Bone marrow smear
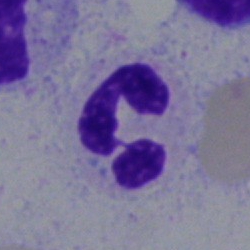 This is a polymorphonuclear neutrophil.